Bone marrow aspirate smear:
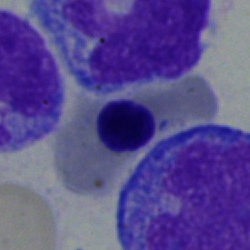 Q: What is the morphological classification of this cell?
A: A nucleated red blood cell.